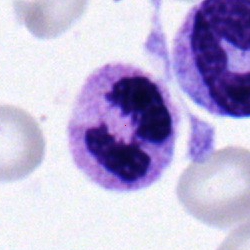

Cell type: segmented neutrophil.